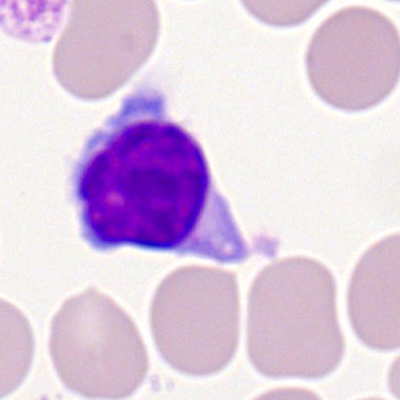

Q: Identify the cell.
A: A lymphocyte.